Bone marrow aspirate smear: 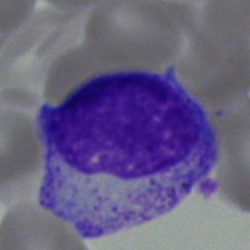 Q: What is shown here?
A: Myelocyte.